Brightfield microscopy, 40× oil immersion. Bone marrow aspirate smear.
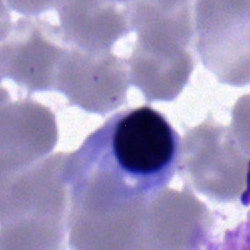

Morphology → erythroblast.